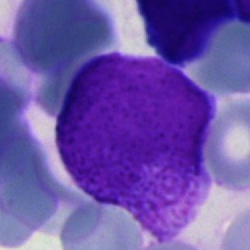Cell — blast.